Pappenheim-stained · bone marrow aspirate smear · 40× objective, oil immersion.
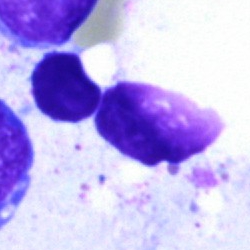The morphological class is artefact.